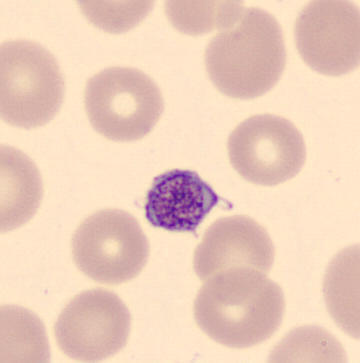
Specimen: peripheral blood smear.
Cell type: platelet.
MGG stain.